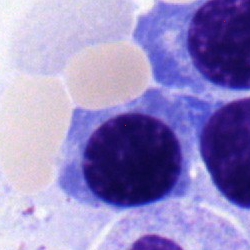 Impression → normoblast.